Bone marrow smear:
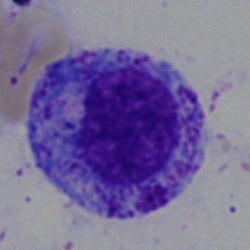A myelocyte.